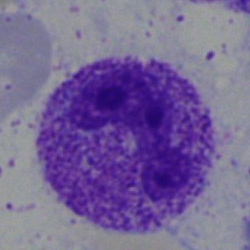
Morphology — neutrophil (segmented).